Bone marrow aspirate smear
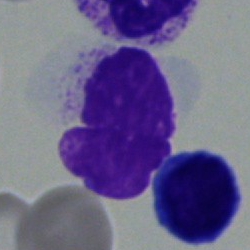

Classification — artifact.